Bone marrow aspirate smear · image size 250×250 · field centered on one cell.
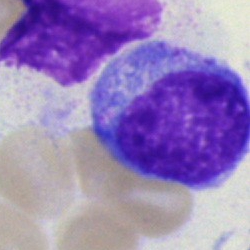 Morphological class: blast.